Cell of interest centered in the field; Pappenheim-stained; bone marrow aspirate smear.
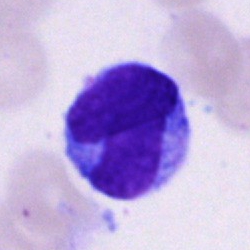

A monocyte.